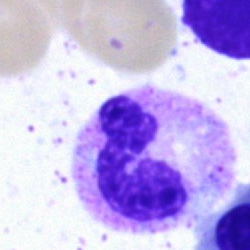

Impression — neutrophil (segmented).